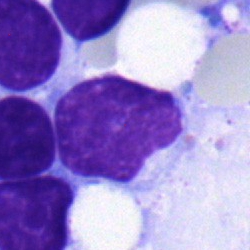
Impression → lymphocyte.